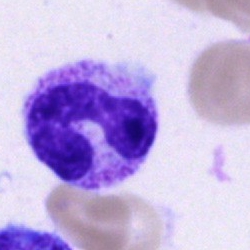
Morphological class: band neutrophil.